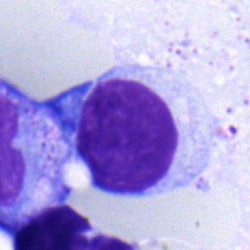Cell type — lymphocyte.